Bone marrow smear; 250 by 250 pixels
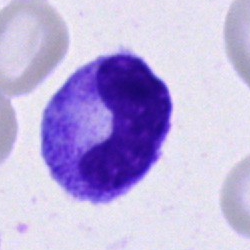

The morphological class is band neutrophil.